Bone marrow aspirate smear · 40× objective, oil immersion · image size 250×250 — 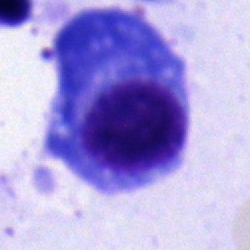 This is a nucleated red blood cell.